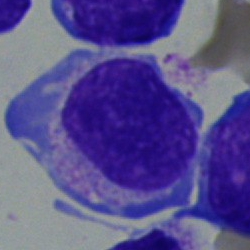Classification = promyelocyte.